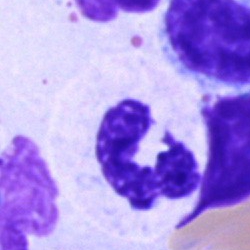 Single-cell crop from a bone marrow smear: neutrophil (segmented).